Bone marrow aspirate smear: 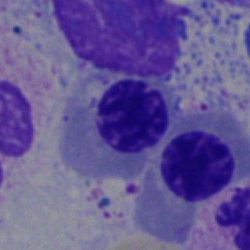Specimen: bone marrow aspirate smear.
Cell: nucleated red cell.
Lineage: erythroid.